Pappenheim-stained; bone marrow aspirate smear
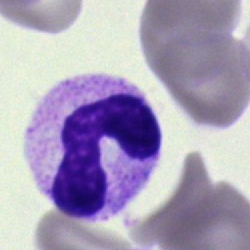 Morphology → stab cell.